Bone marrow aspirate smear
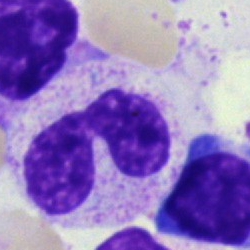Classification — segmented neutrophil.